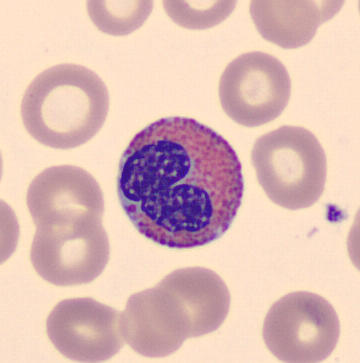

Cell = eosinophilic granulocyte.